Bone marrow aspirate smear
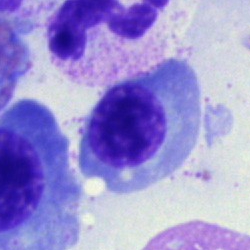

This is an erythroblast.